MGG-stained. Image size 250×250. Bone marrow smear — 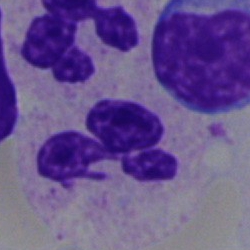 Morphology → neutrophil (segmented).